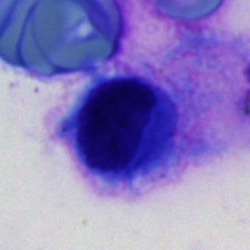 The classification is lymphocyte.